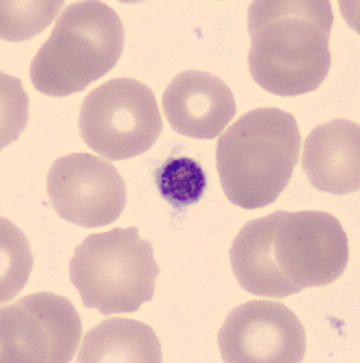
Specimen: peripheral blood smear.
Classification: thrombocyte.